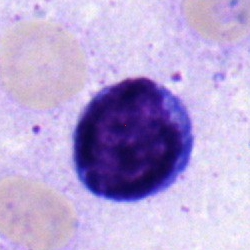
The morphological class is lymphocyte.